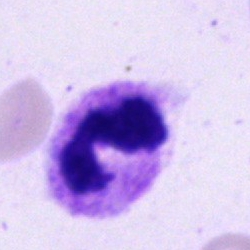
Specimen: bone marrow smear.
Classification: polymorphonuclear neutrophil.